May-Grünwald-Giemsa/Pappenheim stain · bone marrow smear.
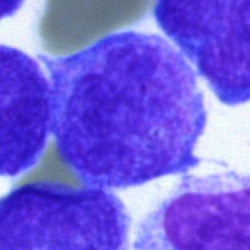Blast.